Field centered on one cell. 40× objective, oil immersion. Bone marrow aspirate smear
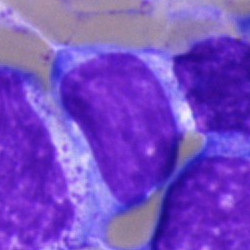 Cell type = blast cell.